Bone marrow aspirate smear; 250 by 250 pixels: 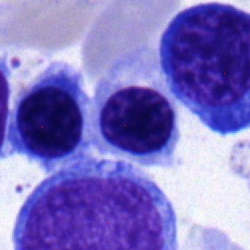 Cell type = erythroblast.